Bone marrow aspirate smear:
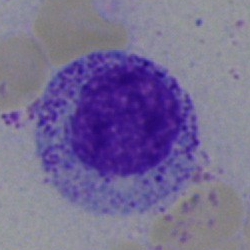 {"cell_type": "promyelocyte"}